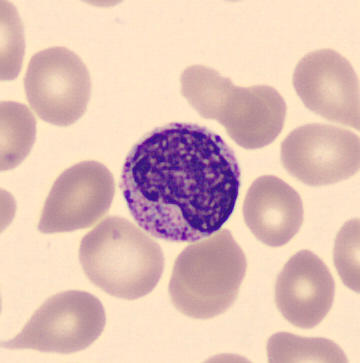

Classification — metamyelocyte.